Bone marrow smear. 40× objective, oil immersion:
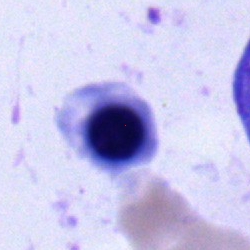
Q: What cell is this?
A: A nucleated red cell.